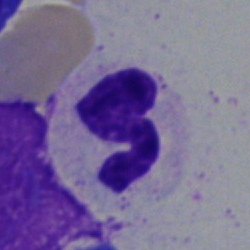

Single-cell crop from a bone marrow smear: segmented neutrophil.